Bone marrow aspirate smear · 250×250.
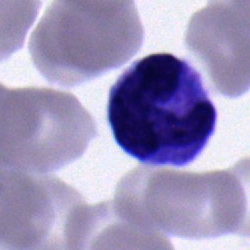 The cell shown is a monocyte.